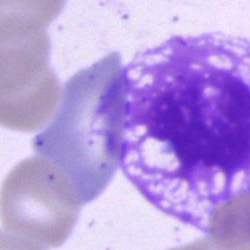

Impression — artifact.